Bone marrow smear:
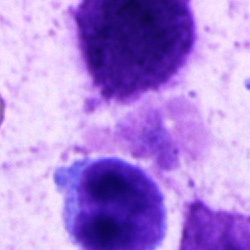 Specimen: bone marrow smear.
Classification: lymphocyte.
Lineage: lymphoid.